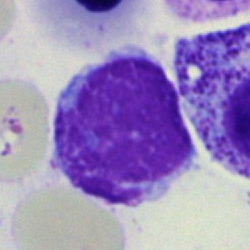The classification is artefact.